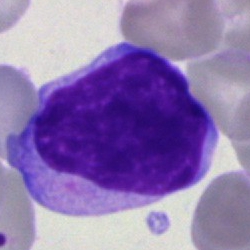
Cell = immature lymphocyte.